Bone marrow smear:
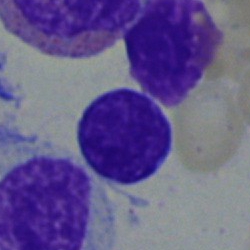

Specimen: bone marrow smear.
Classification: lymphocyte.
Lineage: lymphoid.